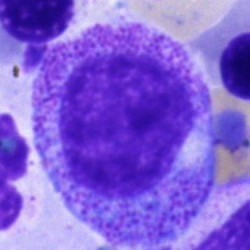

Classification = promyelocyte.